Bone marrow aspirate smear.
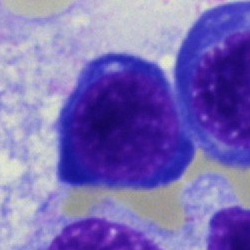 {"cell_type": "normoblast"}